Bone marrow smear
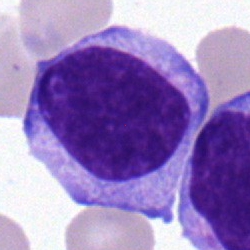 The cell type is lymphocyte.